Bone marrow aspirate smear:
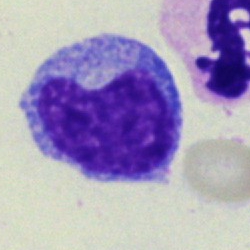
This is a promyelocyte.